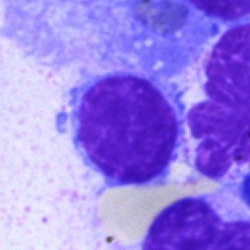
Cell type — lymphocyte.